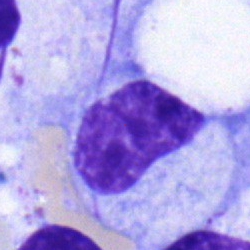
Specimen: bone marrow aspirate smear.
Morphological class: metamyelocyte.
Lineage: myeloid.